Bone marrow smear:
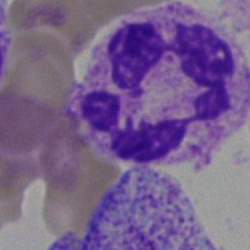
Specimen: bone marrow aspirate smear.
Morphological class: polymorphonuclear neutrophil.
Lineage: myeloid.